250 by 250 pixels. Bone marrow smear — 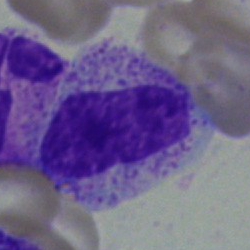
The cell shown is a metamyelocyte.